Peripheral blood film. 100× oil immersion — 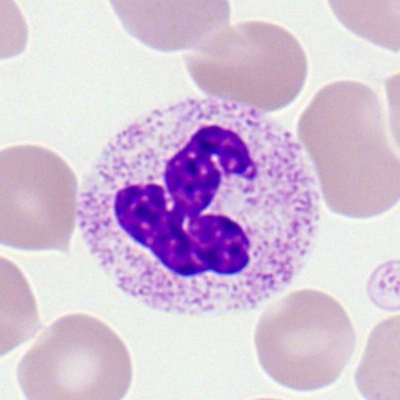
A polymorphonuclear neutrophil.